40× oil immersion. Bone marrow smear — 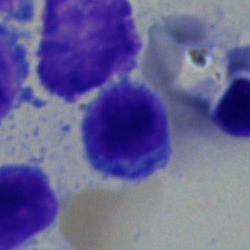 Classification = lymphocyte.